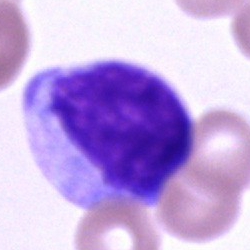

Impression — unidentifiable cell.